Bone marrow aspirate smear:
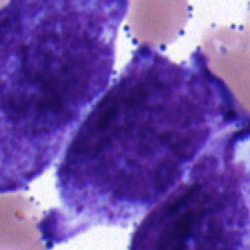

Morphology consistent with a blast cell.